Bone marrow smear:
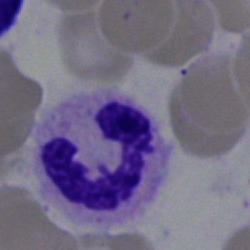
The cell shown is a segmented neutrophil.